MGG-stained · brightfield microscopy, 40× oil immersion · bone marrow aspirate smear:
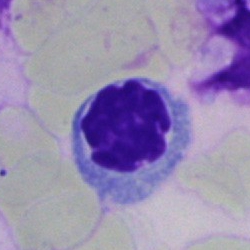

Erythroblast.